Bone marrow aspirate smear · field centered on one cell · 250×250 px.
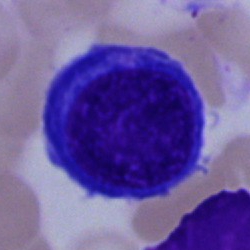Q: What type of cell is this?
A: A nucleated red blood cell.